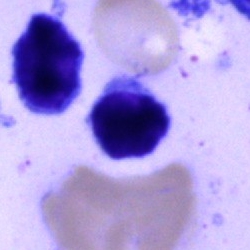
Q: What is shown here?
A: Lymphocyte.